Bone marrow aspirate smear
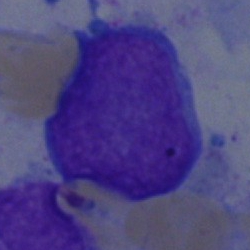
Cell type: blast.